Bone marrow smear.
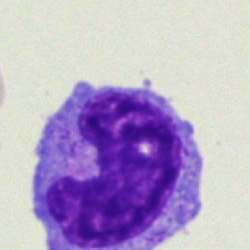

The cell is monocyte.